Bone marrow aspirate smear: 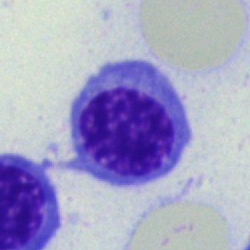
A normoblast.